May-Grünwald-Giemsa stain; bone marrow smear
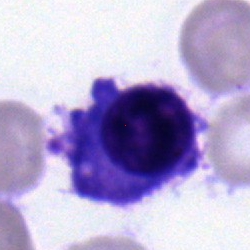The cell shown is a plasmacyte.